Bone marrow aspirate smear:
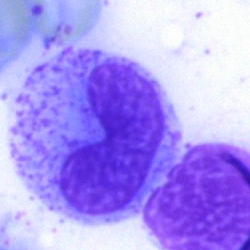
The cell type is neutrophil (band).